Bone marrow aspirate smear. Brightfield, 40× oil-immersion objective:
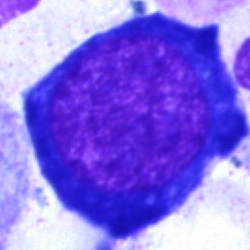Morphology consistent with a pronormoblast.